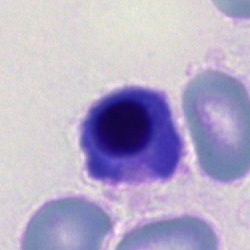
Impression → erythroblast.